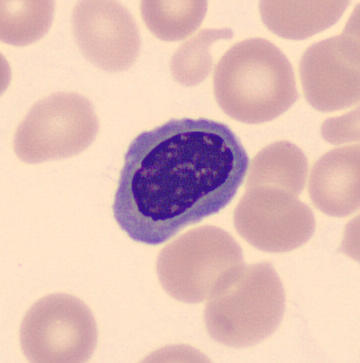

Specimen: peripheral blood smear.
Cell type: normoblast.
Lineage: erythroid.

Acquisition: Cropped around one cell.